Bone marrow aspirate smear — 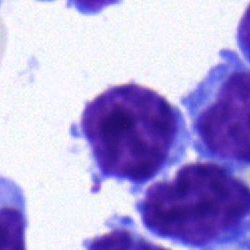
Q: What type of cell is this?
A: It is a lymphocyte.